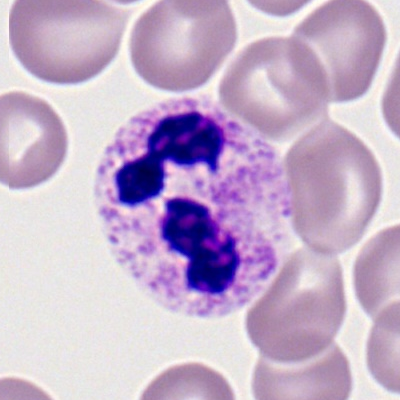

Morphological class — polymorphonuclear neutrophil.